Bone marrow smear: 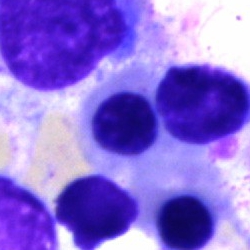Q: Identify the cell.
A: Normoblast.